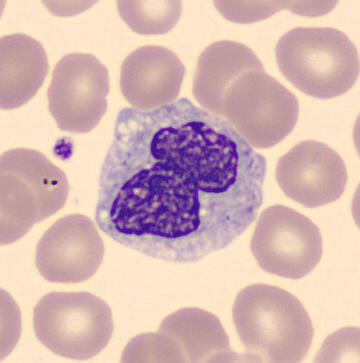Showing a monocyte.